Bone marrow aspirate smear — 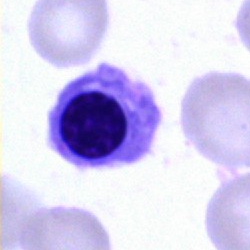
Q: Identify the cell.
A: It is an erythroblast.